Bone marrow aspirate smear:
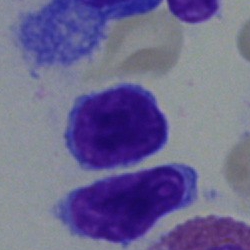

Q: Which cell type is shown here?
A: A lymphocyte.